Bone marrow smear
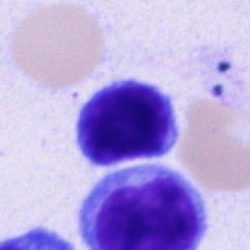 Specimen: bone marrow smear.
Classification: lymphocyte.
Lineage: lymphoid.